Bone marrow smear. May-Grünwald-Giemsa/Pappenheim stain. Brightfield microscopy, 40× oil immersion — 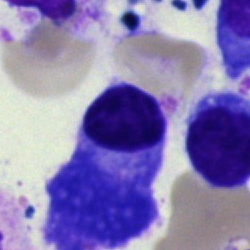Morphological class: plasma cell.